Bone marrow aspirate smear · brightfield microscopy, 40× oil immersion · cell of interest centered in the field:
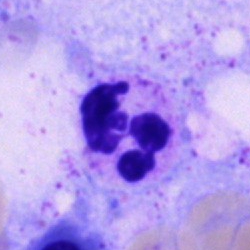Neutrophil (segmented).